Brightfield, 40× oil-immersion objective. Bone marrow smear — 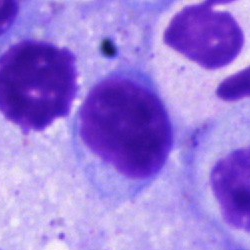

The cell is plasmacyte.